Cell of interest centered in the field; bone marrow aspirate smear:
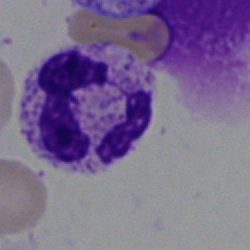

The cell shown is a segmented neutrophil.